Bone marrow smear; MGG-stained: 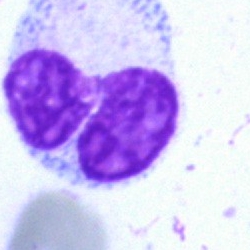The cell shown is an artifact.